Bone marrow aspirate smear: 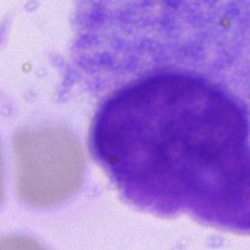
Morphology → artifact.